Peripheral blood smear — 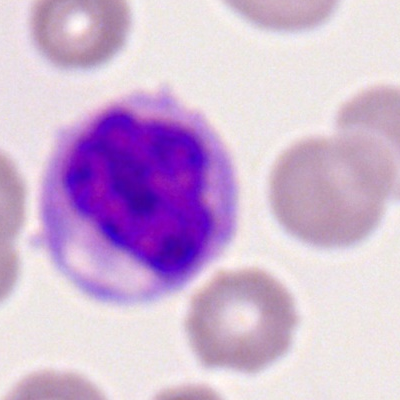

Morphological class = monocyte.